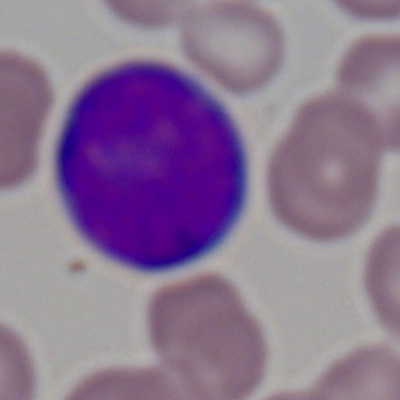
This is a myeloid blast.